Bone marrow aspirate smear.
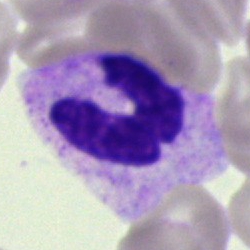Specimen: bone marrow smear.
Classification: polymorphonuclear neutrophil.
Lineage: myeloid.